Bone marrow aspirate smear:
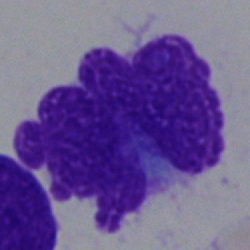 Artifact.